Bone marrow aspirate smear:
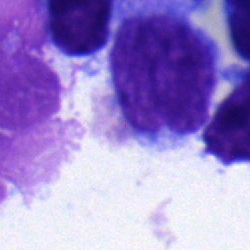Cell at the center identified as a lymphocyte.